Field centered on one cell · 40× oil immersion · bone marrow aspirate smear: 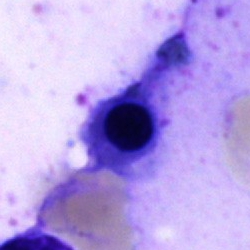Impression — nucleated red cell.